Bone marrow aspirate smear
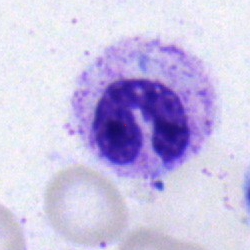
Morphology consistent with a band neutrophil.